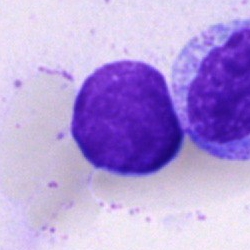

The cell shown is an artifact.